Bone marrow smear · field centered on one cell.
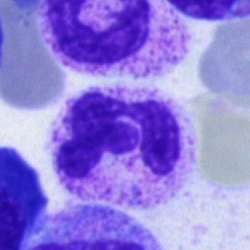Q: What is shown here?
A: Neutrophil (segmented).